Bone marrow aspirate smear.
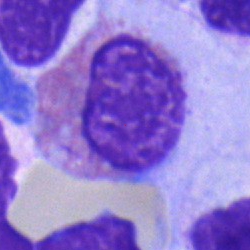
Morphology consistent with an eosinophilic granulocyte.